Bone marrow aspirate smear. May-Grünwald-Giemsa stain — 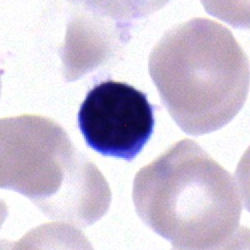Specimen: bone marrow smear.
Cell: lymphocyte.
Lineage: lymphoid.